Bone marrow aspirate smear: 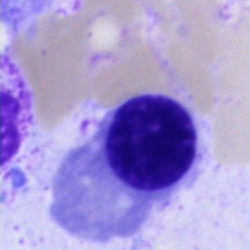
Morphology consistent with a plasma cell.